Bone marrow aspirate smear
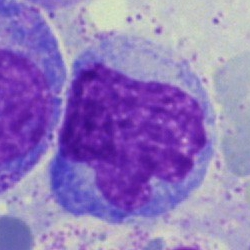

Morphological class — monocyte.